Brightfield, 40× oil-immersion objective · May-Grünwald-Giemsa/Pappenheim stain · bone marrow smear: 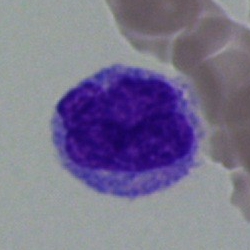 Q: Which cell type is shown here?
A: This is a monocyte.